Cropped around one cell. Bone marrow aspirate smear:
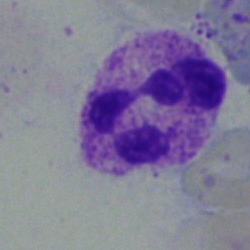 {"cell_type": "neutrophil (segmented)", "lineage": "myeloid"}